Bone marrow smear.
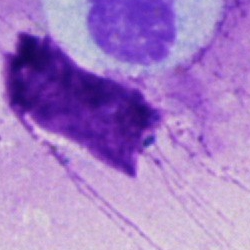Q: What is shown here?
A: Artifact.